Bone marrow smear — 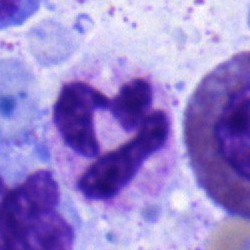The morphological class is segmented neutrophil.